Bone marrow smear.
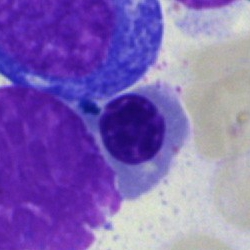

{"cell_type": "normoblast", "lineage": "erythroid"}